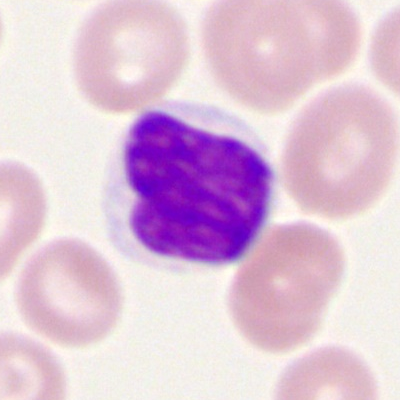 The morphological class is lymphocyte.